Bone marrow smear · MGG-stained: 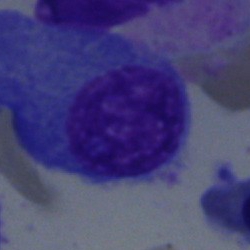
Morphology — plasmacyte.